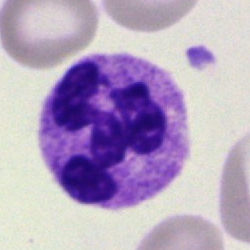{"cell_type": "segmented neutrophil", "lineage": "myeloid"}